Brightfield, 40× oil-immersion objective; bone marrow smear.
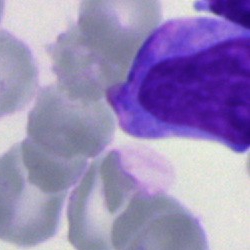 Morphology → blast cell.